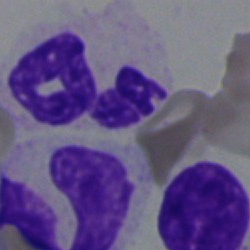This is a segmented neutrophil.